Bone marrow aspirate smear · 250×250 px · brightfield microscopy, 40× oil immersion:
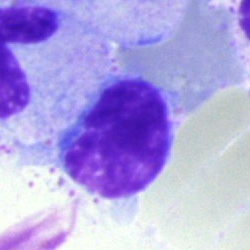
Morphology → lymphocyte.